Bone marrow smear; May-Grünwald-Giemsa/Pappenheim stain:
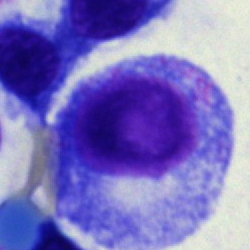Morphology consistent with a progranulocyte.